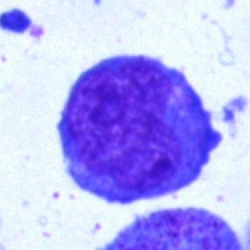Cell at the center identified as a blast.